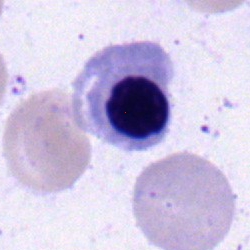 Bone marrow aspirate smear, cell at the center — nucleated red cell.